Bone marrow aspirate smear · 250×250 px: 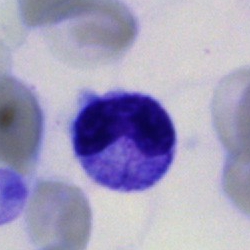Cell: metamyelocyte.